Bone marrow aspirate smear. Pappenheim-stained — 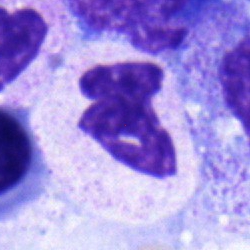 Cell = segmented neutrophil.